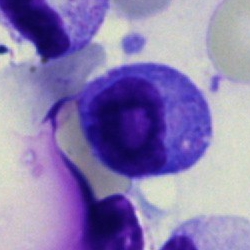The morphological class is lymphocyte.